Bone marrow aspirate smear; single-cell crop; Pappenheim-stained
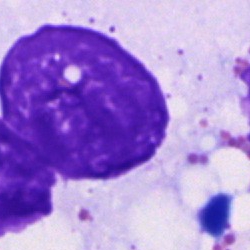 This is an artifact.